Bone marrow smear:
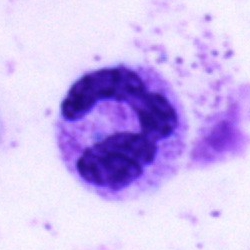
Morphology consistent with a segmented neutrophil.